Bone marrow aspirate smear. Image size 250×250:
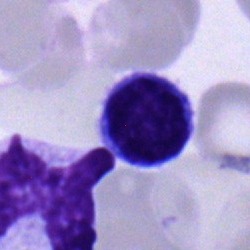Q: What is the morphological classification of this cell?
A: This is a lymphocyte.